Bone marrow aspirate smear
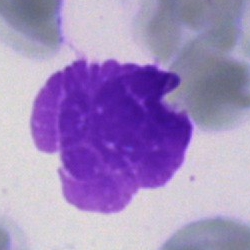Classification — artifact.